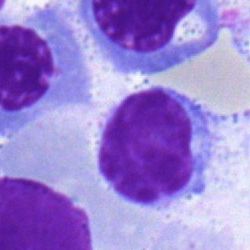Morphology — lymphocyte.